Bone marrow smear; 250×250 px; brightfield, 40× oil-immersion objective
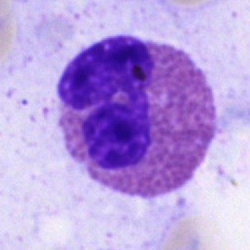 Cell type — eosinophil.